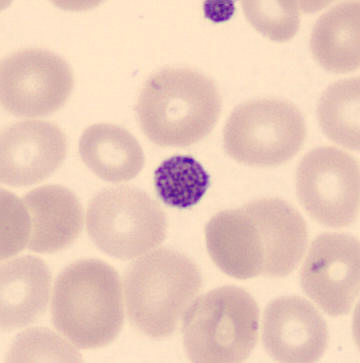

A thrombocyte.
Peripheral blood smear.